Brightfield microscopy, 40× oil immersion; cropped around one cell; bone marrow smear — 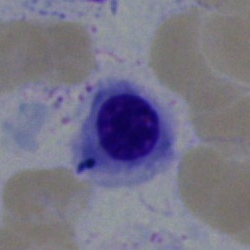
Classification — nucleated red blood cell.